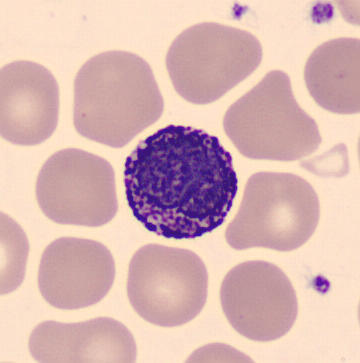Preparation: Peripheral blood film; MGG stain. Classification = basophil.